Pappenheim-stained · bone marrow aspirate smear: 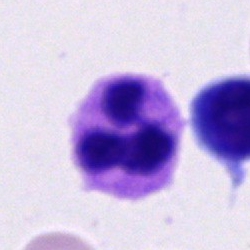 Specimen: bone marrow aspirate smear.
Cell: polymorphonuclear neutrophil.
Lineage: myeloid.